Bone marrow smear — 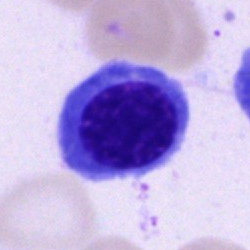
The cell shown is an erythroblast.